250×250 px · bone marrow aspirate smear — 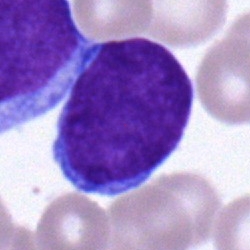

Morphology — blast.